Bone marrow smear
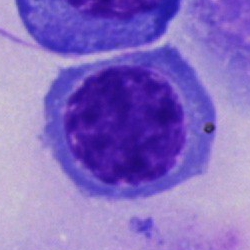
Specimen: bone marrow smear.
Cell: nucleated red blood cell.
Lineage: erythroid.